40× objective, oil immersion · bone marrow smear: 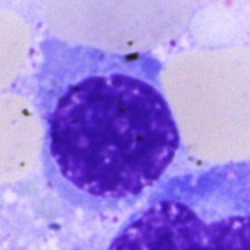
Q: Identify the cell.
A: An erythroblast.